Bone marrow smear
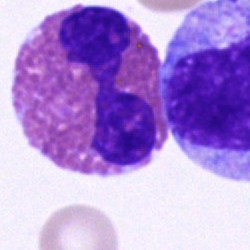 Cell at the center identified as an eosinophil.